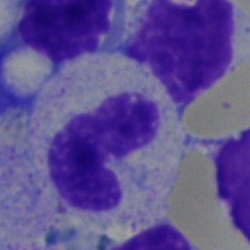

Cell type: band-form neutrophil.